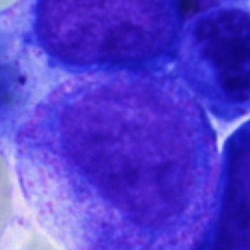Classification: progranulocyte.